Peripheral blood film
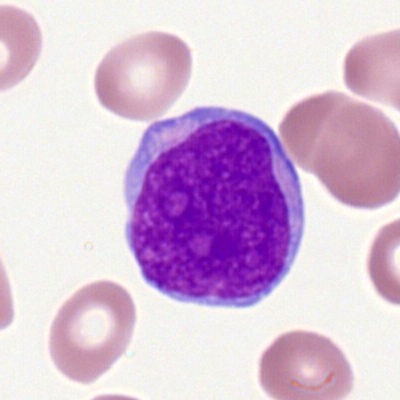

Morphology consistent with a myeloid blast.